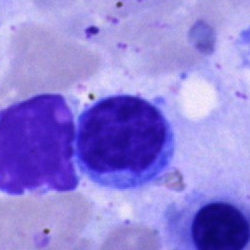Cell at the center identified as a lymphocyte.